Bone marrow aspirate smear — 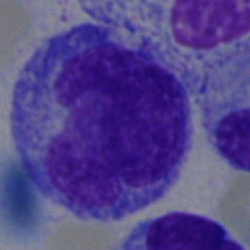
Cell — monocyte.